Image size 250×250 · bone marrow smear
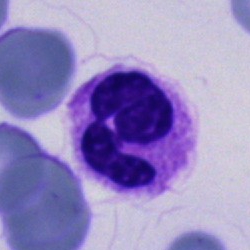Cell at the center identified as a polymorphonuclear neutrophil.